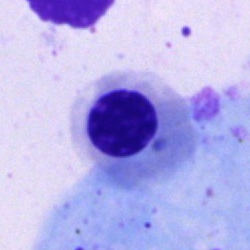Single-cell crop from a bone marrow smear: nucleated red blood cell.